Single-cell crop; MGG-stained; bone marrow smear
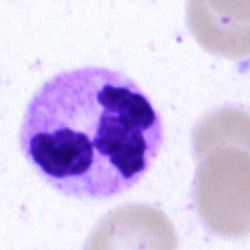

The cell shown is a segmented neutrophil.